Bone marrow aspirate smear; 250×250.
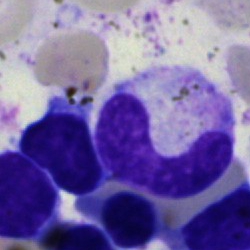
Morphology consistent with a stab cell.